Bone marrow smear. Single-cell crop
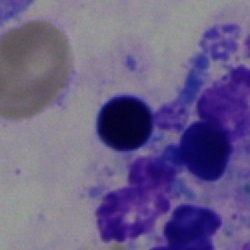

Morphology → erythroblast.